Bone marrow smear
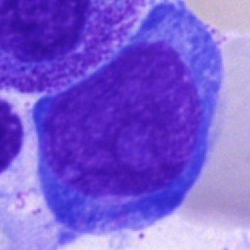 The cell shown is a blast.